Bone marrow smear — 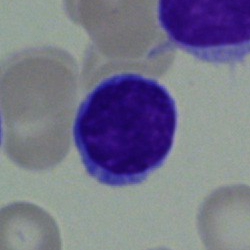 Specimen: bone marrow smear.
Classification: lymphocyte.
Lineage: lymphoid.